Bone marrow aspirate smear
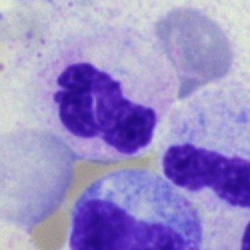 Q: What is the morphological classification of this cell?
A: This is a segmented neutrophil.